Peripheral blood smear: 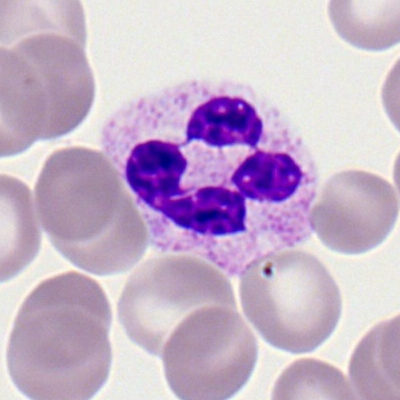 Q: What is shown here?
A: Segmented neutrophil.